Bone marrow aspirate smear; 250×250 px — 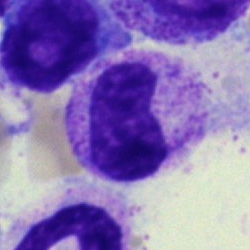Classification = metamyelocyte.